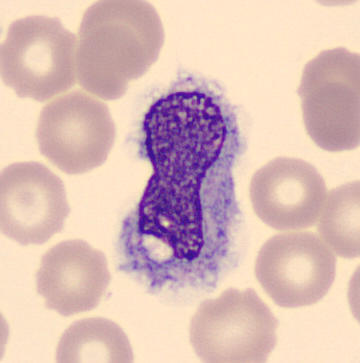
Q: Identify the cell.
A: A monocyte.